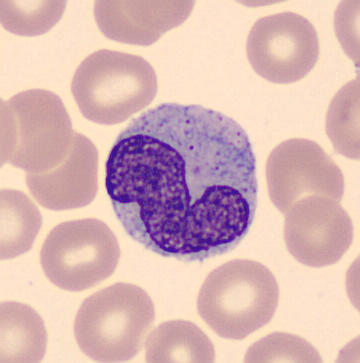
Classification = monocyte.
Acquisition: Peripheral blood film · MGG-stained · field centered on one cell.